Bone marrow aspirate smear. Field centered on one cell — 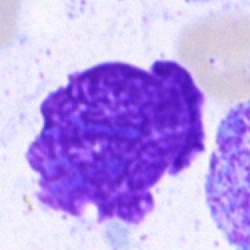
Cell — artefact.